Bone marrow aspirate smear.
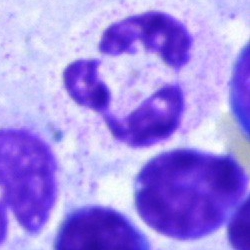
This is a segmented neutrophil.